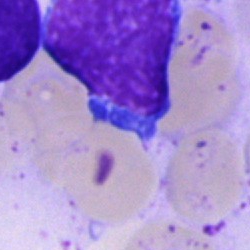 {"cell_type": "blast"}